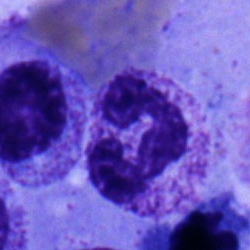
Specimen: bone marrow smear.
Cell type: band neutrophil.